Peripheral blood film — 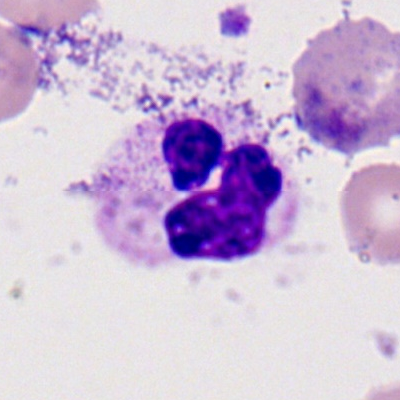The cell is segmented neutrophil.